Bone marrow aspirate smear:
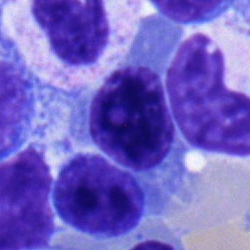

Showing a nucleated red cell.